Bone marrow aspirate smear:
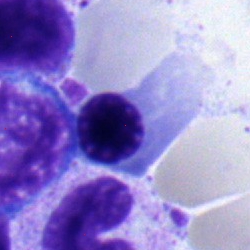Cell at the center identified as a normoblast.